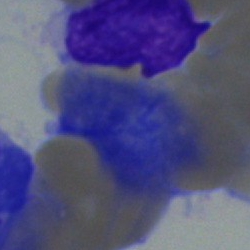 Cell type — artefact.